Bone marrow smear. Single-cell crop: 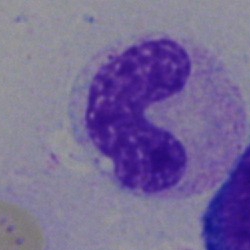Q: Which cell type is shown here?
A: Band-form neutrophil.